Cropped around one cell; May-Grünwald-Giemsa/Pappenheim stain; bone marrow aspirate smear
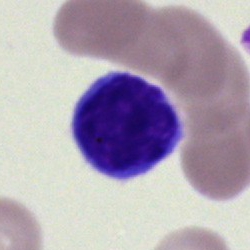 Impression → lymphocyte.